Bone marrow aspirate smear. 250×250:
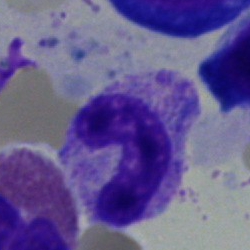 Stab cell.